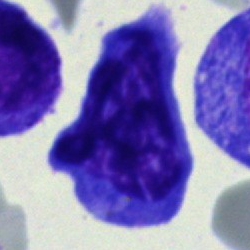

Classification = artifact.